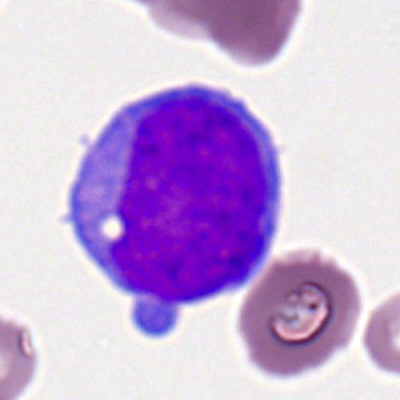 Impression → myeloblast.